May-Grünwald-Giemsa/Pappenheim stain · bone marrow smear:
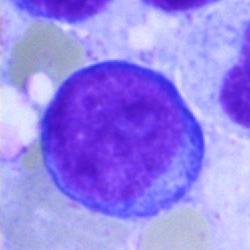

Morphology — proerythroblast.